Bone marrow aspirate smear.
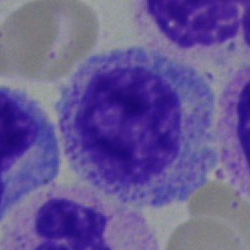{"cell_type": "myelocyte", "lineage": "myeloid"}